Bone marrow aspirate smear · cropped around one cell — 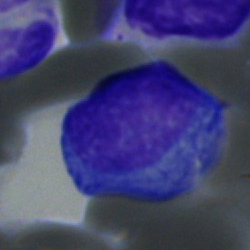 Specimen: bone marrow aspirate smear.
Classification: plasma cell.